Bone marrow smear
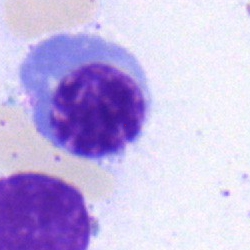

Specimen: bone marrow aspirate smear.
Cell: erythroblast.